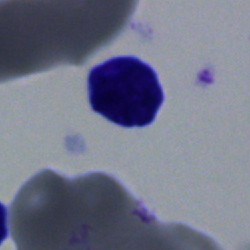Showing a lymphocyte.